Bone marrow aspirate smear · 250×250:
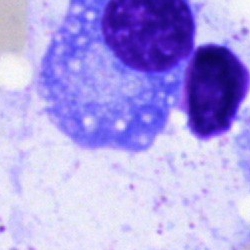
The morphological class is plasma cell.